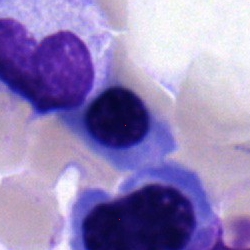Specimen: bone marrow aspirate smear.
Cell type: normoblast.
Lineage: erythroid.